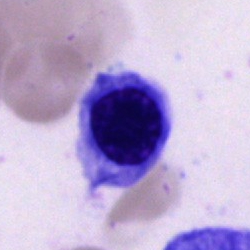Morphological class: nucleated red cell.